Bone marrow aspirate smear: 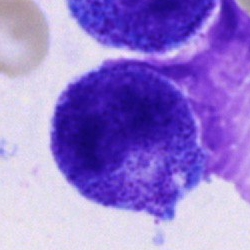 The cell shown is a progranulocyte.